Bone marrow smear:
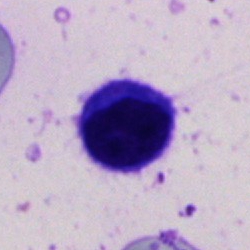
Cell: erythroblast.